Bone marrow aspirate smear · single-cell crop.
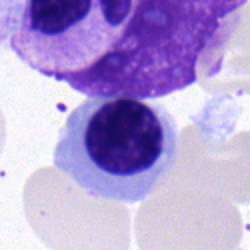 Specimen: bone marrow aspirate smear.
Cell: nucleated red cell.